40× objective, oil immersion. Bone marrow smear. Field centered on one cell: 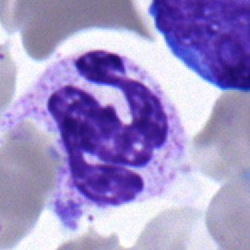 The cell type is segmented neutrophil.